Peripheral blood film:
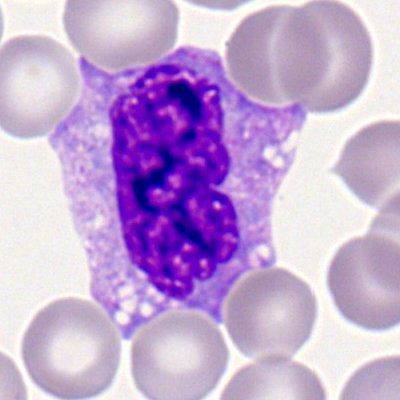Classification — monocyte.